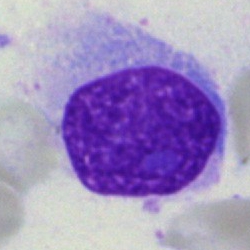 {"cell_type": "lymphocyte", "lineage": "lymphoid"}